Bone marrow aspirate smear — 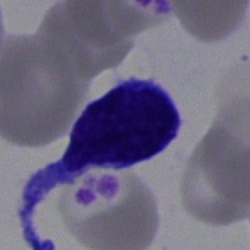 The cell shown is a lymphocyte.